Bone marrow smear · image size 250×250 — 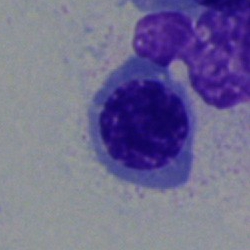
Impression → nucleated red cell.